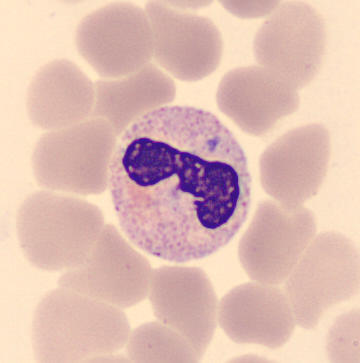 Q: Which cell type is shown here?
A: A neutrophil (band).
Preparation: Peripheral blood smear.